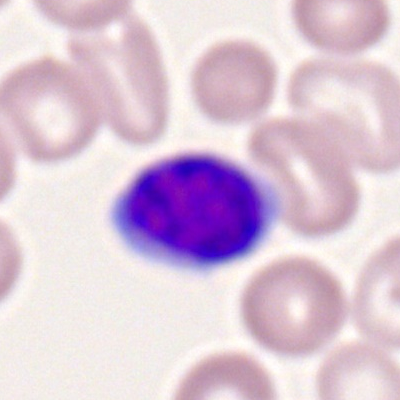

The cell shown is a typical lymphocyte.